Bone marrow aspirate smear: 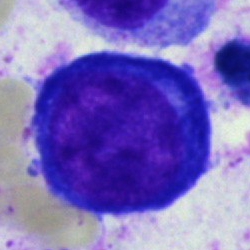

Impression — pronormoblast.